Bone marrow smear — 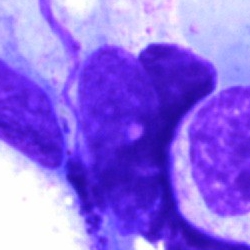Impression → artefact.